Field centered on one cell. Bone marrow smear: 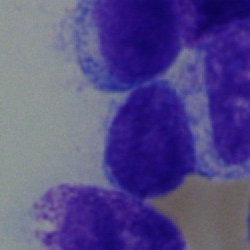 Morphological class = lymphocyte.